Bone marrow smear: 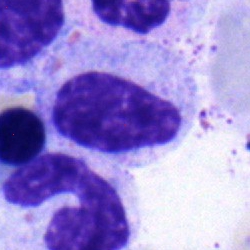 Cell = metamyelocyte.